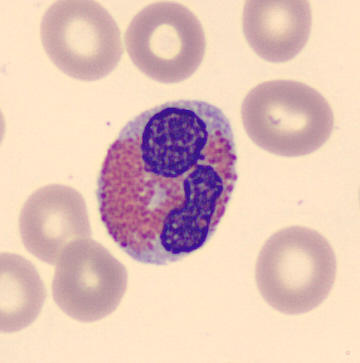

Q: What is the morphological classification of this cell?
A: This is an eosinophil.
Preparation: Peripheral blood film; 360 by 363 pixels; imaged on a CellaVision DM96 analyser.